250×250 · Pappenheim-stained · bone marrow smear:
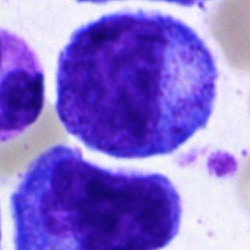

This is a progranulocyte.